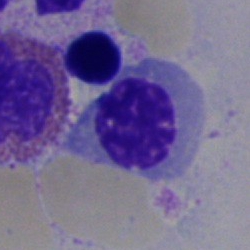 Bone marrow aspirate smear, cell at the center — nucleated red cell.